Bone marrow aspirate smear; brightfield, 40× oil-immersion objective; field centered on one cell.
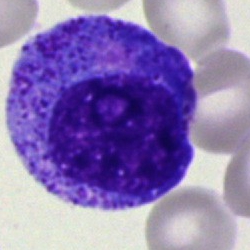
This is a promyelocyte.